Peripheral blood film.
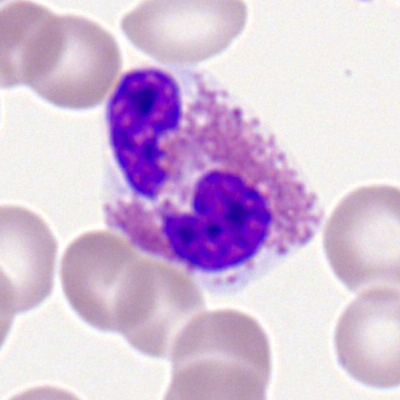The cell is eosinophil.